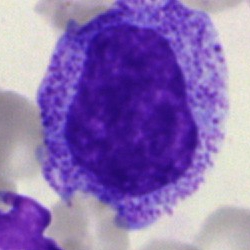

Specimen: bone marrow smear.
Cell: progranulocyte.